May-Grünwald-Giemsa stain. Bone marrow smear. Cropped around one cell
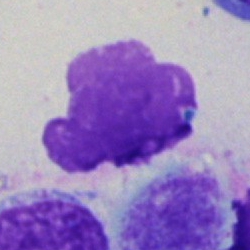 {"cell_type": "artifact"}